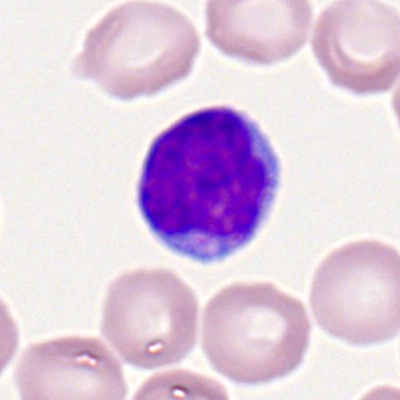
Showing a lymphocyte.